Bone marrow aspirate smear; cropped around one cell — 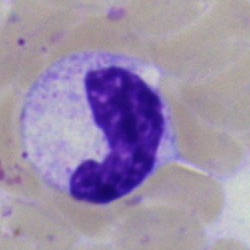 Specimen: bone marrow smear.
Cell: band-form neutrophil.